Bone marrow aspirate smear:
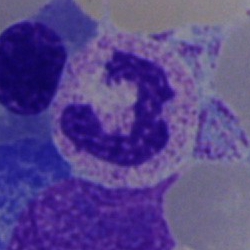Cell type = neutrophil (segmented).